Field centered on one cell; 40× oil immersion; bone marrow smear.
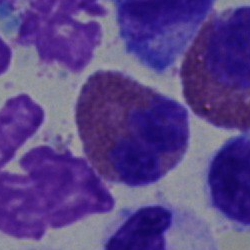
Cell type — eosinophilic granulocyte.